Bone marrow aspirate smear. 250×250 px — 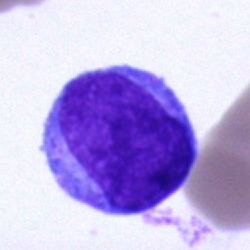This is a blast.